May-Grünwald-Giemsa/Pappenheim stain. 250×250 px. Bone marrow aspirate smear.
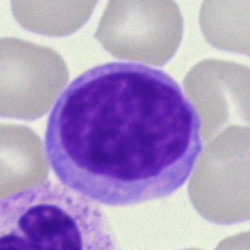Specimen: bone marrow aspirate smear.
Morphological class: lymphocyte.